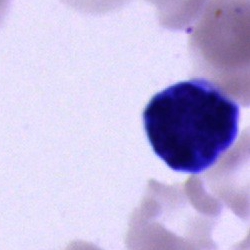{"cell_type": "unidentifiable cell"}